Peripheral blood smear; 400 by 400 pixels; field centered on one cell: 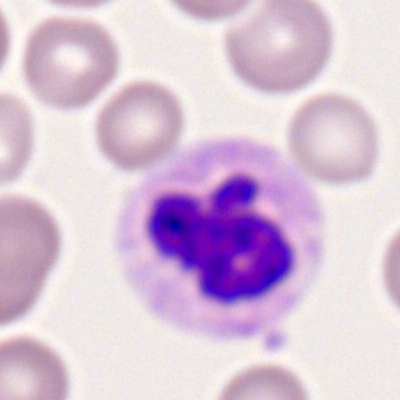
Showing a polymorphonuclear neutrophil.